Field centered on one cell; peripheral blood smear: 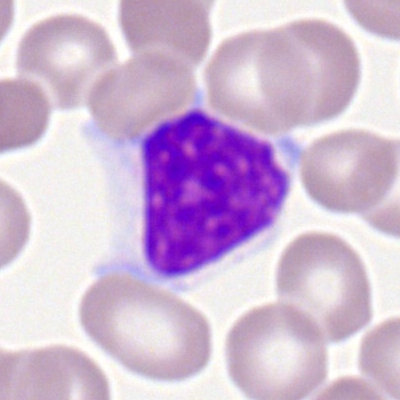
{"cell_type": "typical lymphocyte", "lineage": "lymphoid"}